Bone marrow aspirate smear. Image size 250×250 — 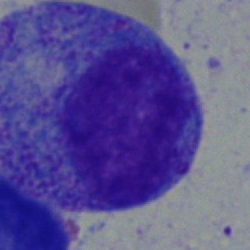The cell shown is a promyelocyte.